Bone marrow aspirate smear. 40× objective, oil immersion
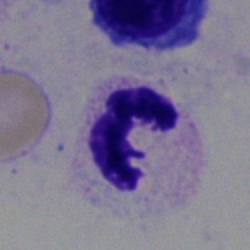
Specimen: bone marrow smear.
Cell: polymorphonuclear neutrophil.
Lineage: myeloid.